100× oil immersion, 14.14 px/µm; peripheral blood smear; Romanowsky stain
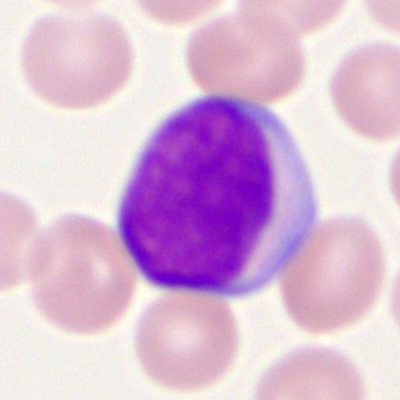Specimen: peripheral blood film.
Morphological class: myeloid blast.